Image size 250×250; bone marrow smear.
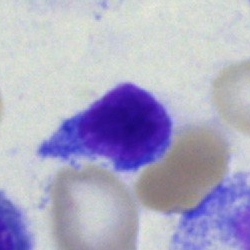
Q: What type of cell is this?
A: It is a lymphocyte.